Bone marrow smear — 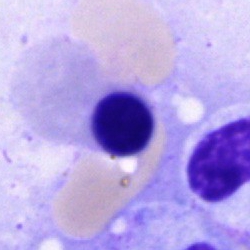A nucleated red blood cell.